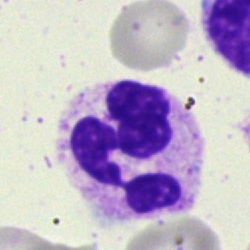 A polymorphonuclear neutrophil on a bone marrow smear.